Bone marrow aspirate smear · May-Grünwald-Giemsa/Pappenheim stain · cropped around one cell: 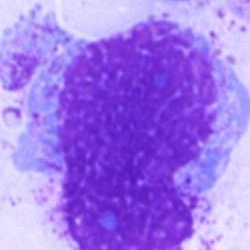 Q: What is shown here?
A: This is an artifact.